Bone marrow aspirate smear. 40× oil immersion.
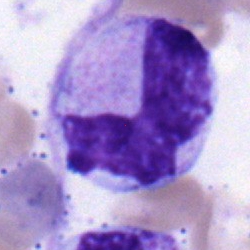
The cell is segmented neutrophil.